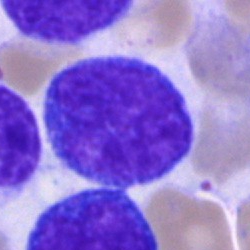Q: What is shown here?
A: It is a blast cell.